Brightfield, 40× oil-immersion objective. Bone marrow smear: 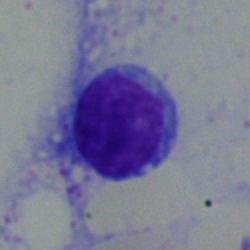Specimen: bone marrow aspirate smear.
Classification: lymphocyte.
Lineage: lymphoid.